Bone marrow smear; 40× objective, oil immersion; May-Grünwald-Giemsa/Pappenheim stain: 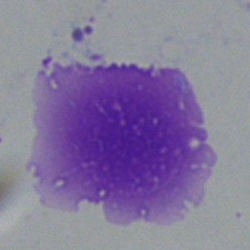

Cell — artifact.